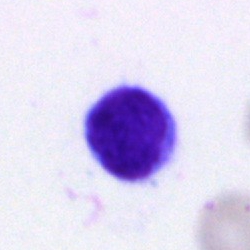 Cell type: lymphocyte.